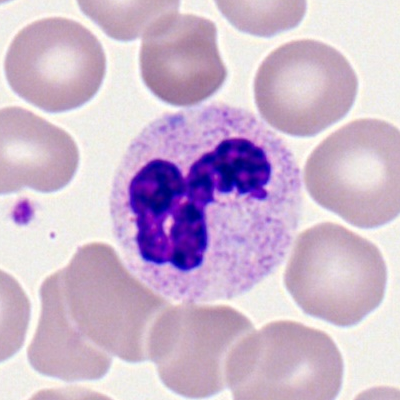

Peripheral blood smear showing a neutrophil (segmented).